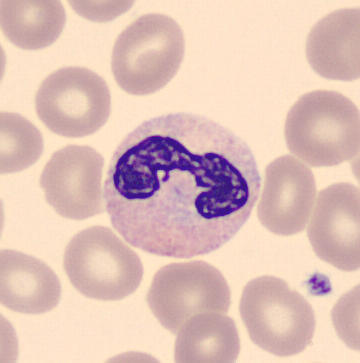
Specimen: peripheral blood film.
Morphological class: segmented neutrophil.
Lineage: myeloid.